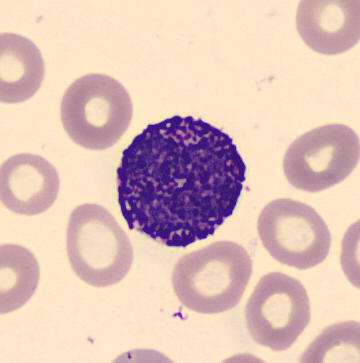 Cropped around one cell.

Specimen: peripheral blood smear.
Morphological class: basophilic granulocyte.